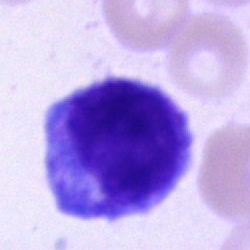 Q: What is shown here?
A: It is an unidentifiable cell.